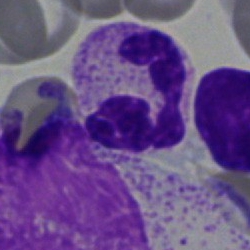

The cell is segmented neutrophil.